Bone marrow smear
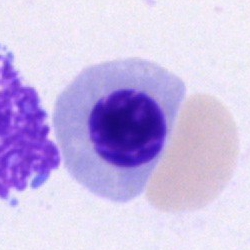 Showing a nucleated red cell.